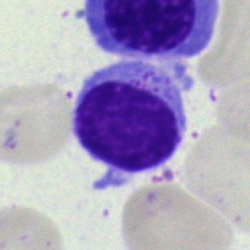

Bone marrow smear showing a lymphocyte.